Bone marrow smear: 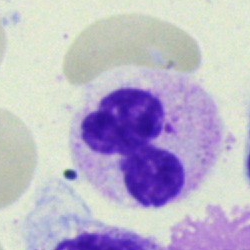

Impression — neutrophil (segmented).